Cropped around one cell · bone marrow aspirate smear · image size 250×250 — 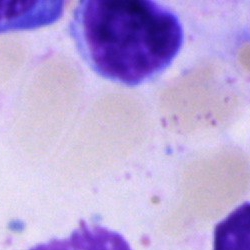
Lymphocyte.